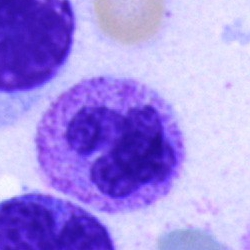 Bone marrow aspirate smear, cell at the center — polymorphonuclear neutrophil.